May-Grünwald-Giemsa stain. Bone marrow aspirate smear. Single-cell crop.
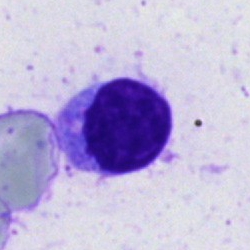
Morphology — lymphocyte.